Bone marrow aspirate smear — 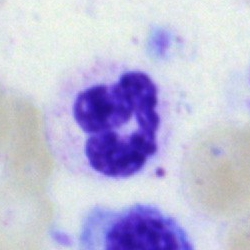

Morphology → polymorphonuclear neutrophil.